Bone marrow aspirate smear. May-Grünwald-Giemsa stain.
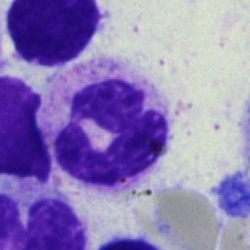

Q: What is the morphological classification of this cell?
A: This is a segmented neutrophil.